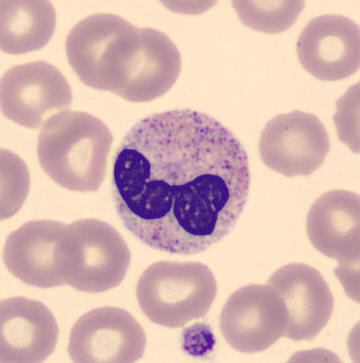

The cell type is neutrophil (band).